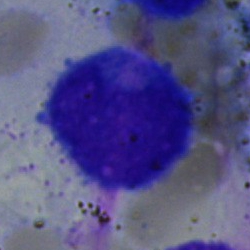

Cell: blast.